Bone marrow aspirate smear · cell of interest centered in the field
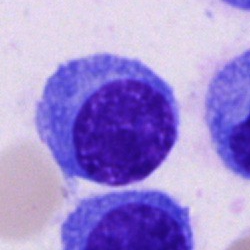

Q: Which cell type is shown here?
A: Plasmacyte.